Bone marrow aspirate smear:
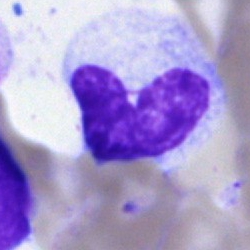 Band neutrophil.